Bone marrow smear · 40× objective, oil immersion.
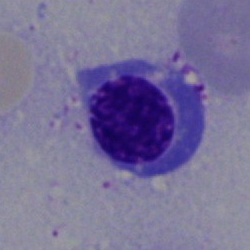Morphological class: erythroblast.